Bone marrow smear:
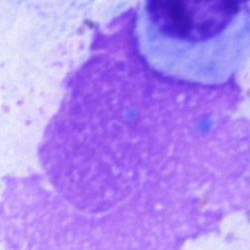{"cell_type": "artefact"}